40× oil immersion · bone marrow aspirate smear:
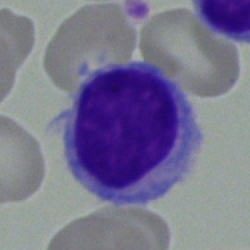

Cell — lymphocyte.